Bone marrow aspirate smear; 250 by 250 pixels
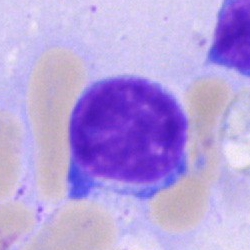 This is a lymphocyte.